MGG-stained. Bone marrow smear — 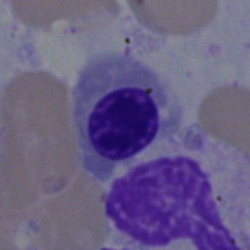

Specimen: bone marrow aspirate smear.
Classification: erythroblast.